Bone marrow smear.
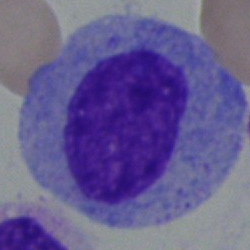Impression → myelocyte.